Peripheral blood film · cropped around one cell · Romanowsky-stained — 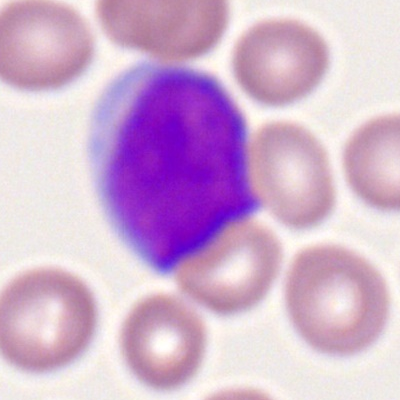
Morphology — myeloblast.